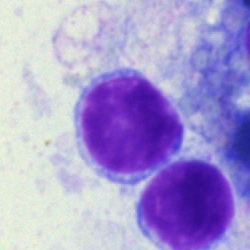
Specimen: bone marrow aspirate smear.
Morphological class: lymphocyte.